Bone marrow smear — 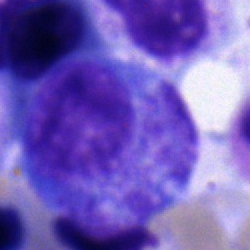

Q: Identify the cell.
A: Progranulocyte.